Single-cell crop; 250 by 250 pixels; bone marrow aspirate smear.
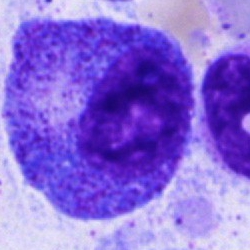 The morphological class is promyelocyte.